250×250 · bone marrow aspirate smear · field centered on one cell — 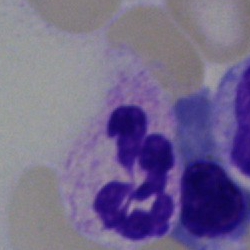

This is a neutrophil (segmented).